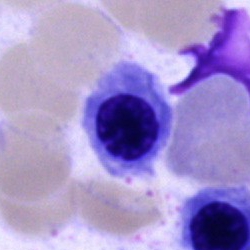
{"cell_type": "normoblast", "lineage": "erythroid"}